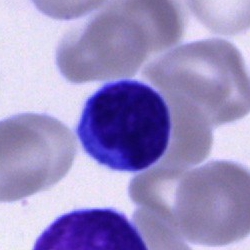This is a lymphocyte.